Bone marrow aspirate smear:
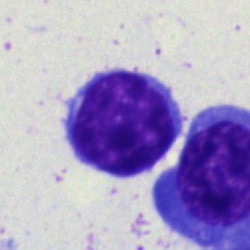The classification is lymphocyte.